Bone marrow smear: 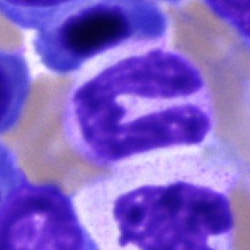

Q: Identify the cell.
A: A neutrophil (band).